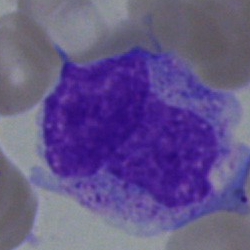
Single-cell crop from a bone marrow smear: monocyte.